Bone marrow smear · Pappenheim-stained:
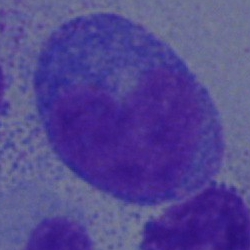

A promyelocyte.